250×250 px; cropped around one cell; bone marrow aspirate smear: 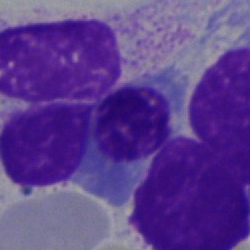 Morphology → normoblast.